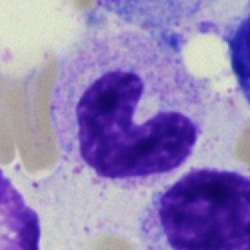

A stab cell on a bone marrow smear.